Bone marrow smear: 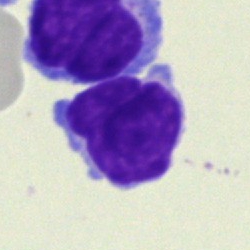 Q: Identify the cell.
A: This is a lymphocyte.